Image size 250×250 · May-Grünwald-Giemsa stain · bone marrow smear — 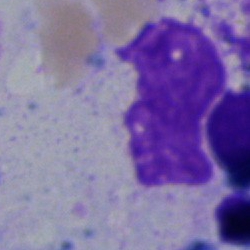Morphological class — artifact.